Bone marrow aspirate smear. May-Grünwald-Giemsa/Pappenheim stain:
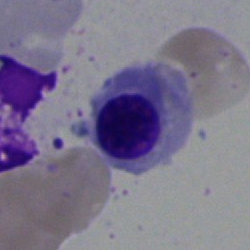
This is a nucleated red blood cell.